Peripheral blood film:
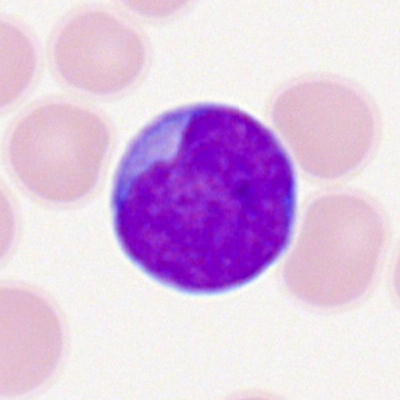Showing a myeloblast.